Bone marrow smear; brightfield microscopy, 40× oil immersion.
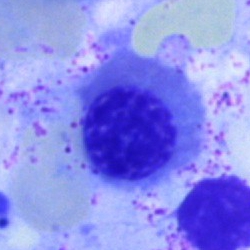
This is an erythroblast.